Bone marrow smear — 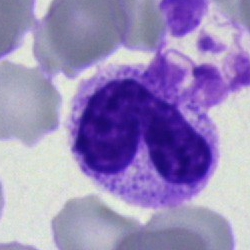

This is a neutrophil (band).